Bone marrow smear.
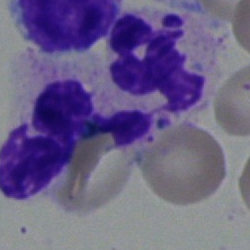Cell at the center identified as a polymorphonuclear neutrophil.